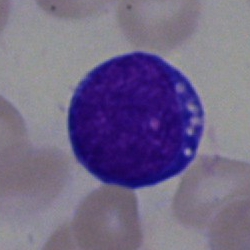 Morphology consistent with a blast cell.